Bone marrow smear: 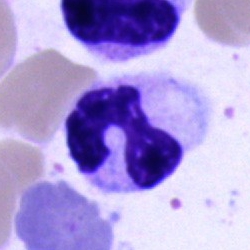

Cell: band neutrophil.